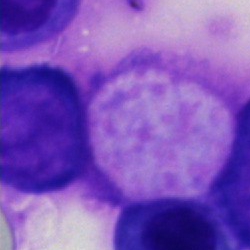 An artefact.